Bone marrow aspirate smear · 40× oil immersion
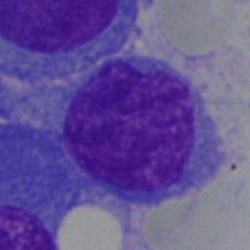Morphological class — plasmacyte.